Bone marrow aspirate smear. 250×250 px. Cropped around one cell
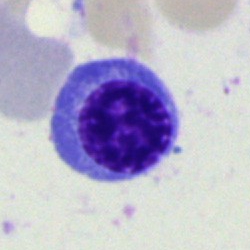Impression — erythroblast.